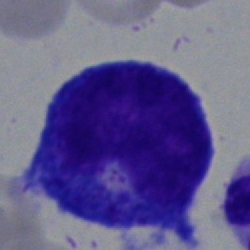
Cell type: promyelocyte.